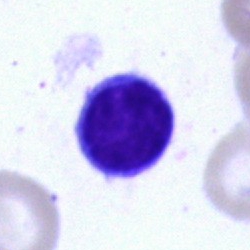
Cell at the center identified as a lymphocyte.